Bone marrow aspirate smear. Brightfield, 40× oil-immersion objective: 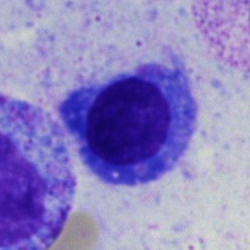Q: Which cell type is shown here?
A: Plasma cell.